Peripheral blood film · 400×400 — 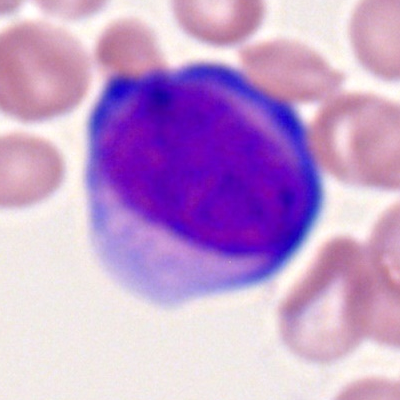Q: What type of cell is this?
A: A myeloblast.